Peripheral blood smear · 360×363 px — 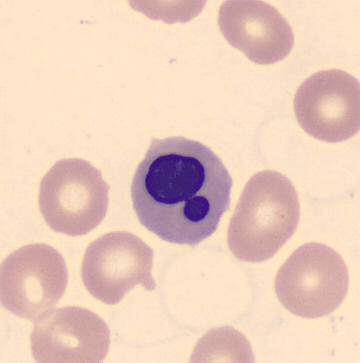

{"cell_type": "nucleated red blood cell"}